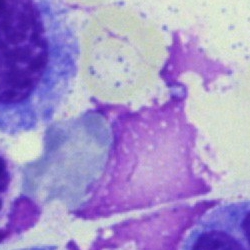

An artifact.